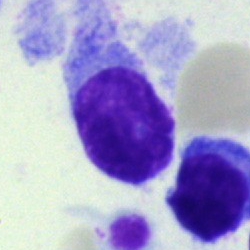Morphological class: hairy cell.